Bone marrow smear:
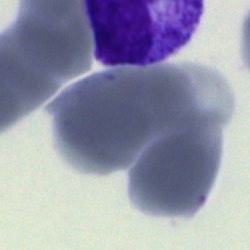Classification: artefact.